250×250; bone marrow smear — 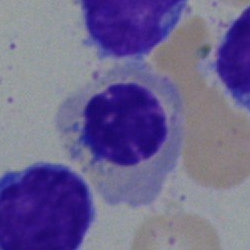 Cell type — nucleated red cell.